40× objective, oil immersion. Bone marrow smear.
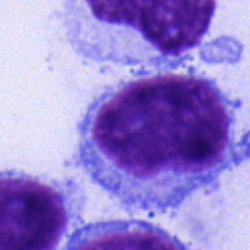
Specimen: bone marrow smear.
Morphological class: lymphocyte.